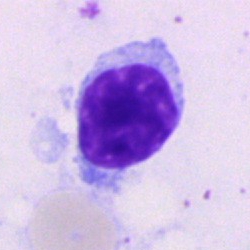 Impression → lymphocyte.